Bone marrow aspirate smear:
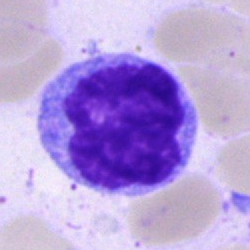 Cell — monocyte.